Bone marrow smear; Pappenheim-stained: 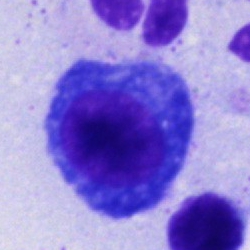

Specimen: bone marrow aspirate smear.
Cell: plasma cell.
Lineage: lymphoid.